Pappenheim-stained. Bone marrow smear: 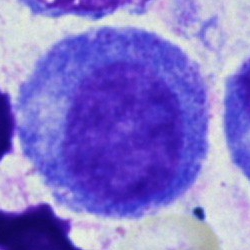

Showing a progranulocyte.